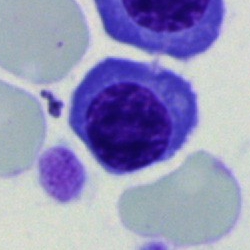The cell is erythroblast.